Bone marrow aspirate smear:
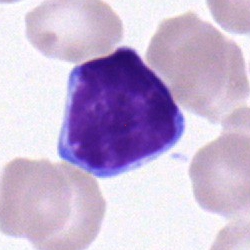Cell type: lymphocyte.